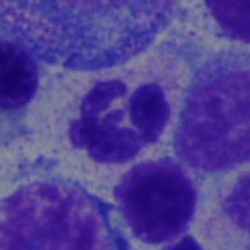

The morphological class is neutrophil (segmented).